Bone marrow aspirate smear — 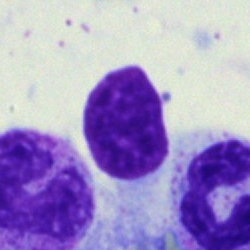
An artifact.